Pappenheim-stained; bone marrow smear; single-cell crop:
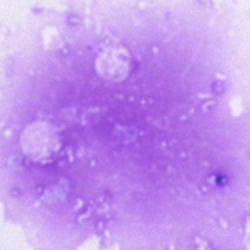Morphology → artifact.